May-Grünwald-Giemsa stain · field centered on one cell · bone marrow smear:
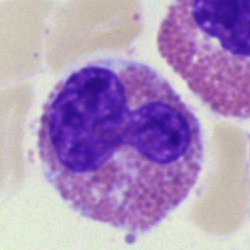

Morphological class — eosinophilic granulocyte.